Bone marrow smear: 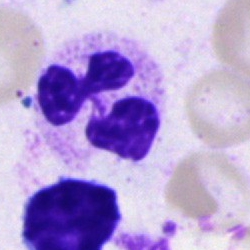 Specimen: bone marrow aspirate smear.
Classification: polymorphonuclear neutrophil.